Bone marrow aspirate smear: 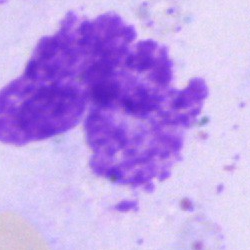 Q: What is shown here?
A: Artifact.